Bone marrow aspirate smear. Field centered on one cell. Brightfield microscopy, 40× oil immersion
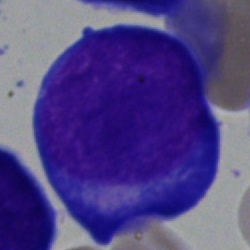
Q: What type of cell is this?
A: It is a proerythroblast.